May-Grünwald-Giemsa/Pappenheim stain. Bone marrow smear: 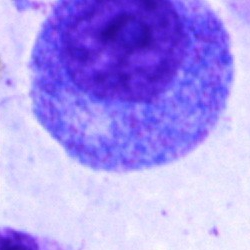Specimen: bone marrow smear.
Cell type: progranulocyte.